Bone marrow aspirate smear: 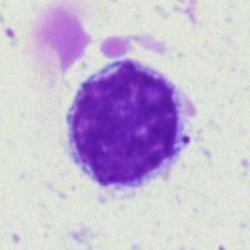Morphological class: lymphocyte.